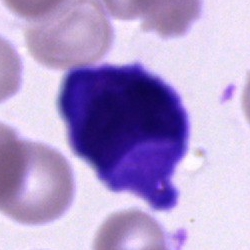

Bone marrow smear showing an unidentifiable cell.